MGG-stained; bone marrow aspirate smear: 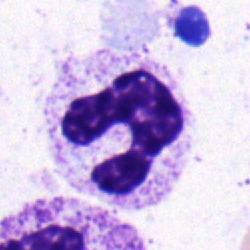
Specimen: bone marrow aspirate smear.
Classification: band-form neutrophil.
Lineage: myeloid.